Romanowsky stain. Peripheral blood smear: 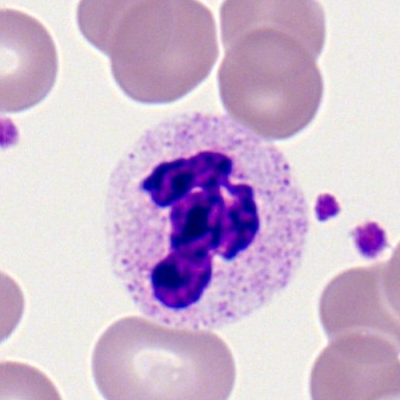Classification = segmented neutrophil.